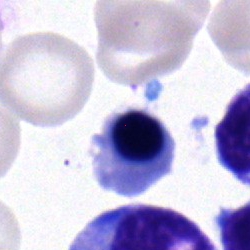Classification: nucleated red blood cell.